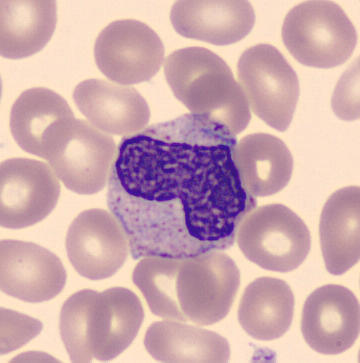 Q: What is this?
A: This is a metamyelocyte.